Pappenheim-stained. Bone marrow smear.
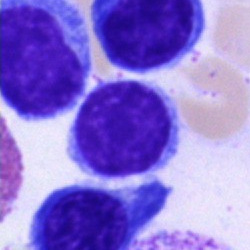 Q: What type of cell is this?
A: A lymphocyte.